Bone marrow aspirate smear
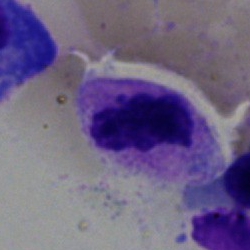
Showing a segmented neutrophil.